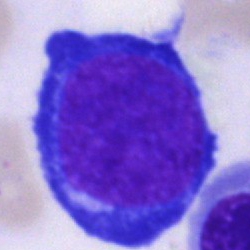Specimen: bone marrow smear.
Classification: proerythroblast.
Lineage: erythroid.